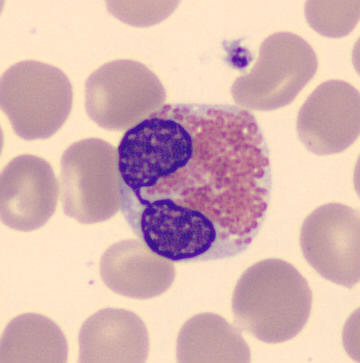Acquisition: Peripheral blood smear; 360 by 363 pixels. The cell is eosinophil.